Bone marrow aspirate smear; May-Grünwald-Giemsa/Pappenheim stain.
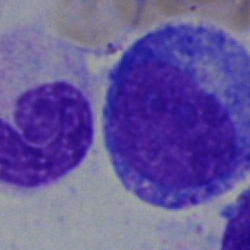

Morphology — promyelocyte.